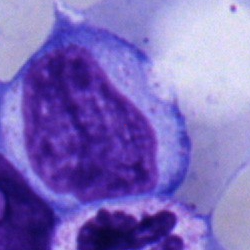

Morphology consistent with a lymphocyte.